Bone marrow aspirate smear — 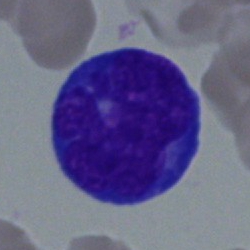
Cell at the center identified as a blast.